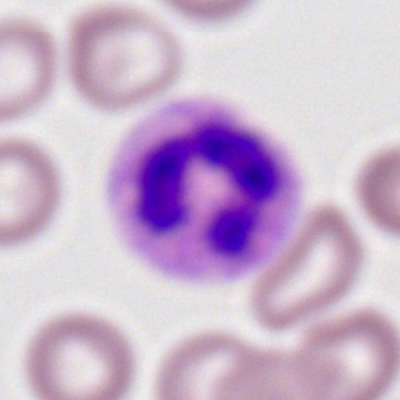

Peripheral blood film, cell at the center — segmented neutrophil.